Bone marrow smear.
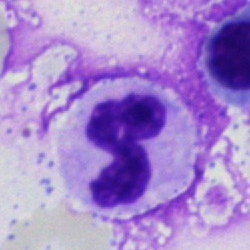

Classification = segmented neutrophil.